Bone marrow aspirate smear · 40× objective, oil immersion.
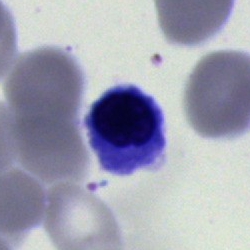

Cell — nucleated red cell.